Peripheral blood smear; 400 by 400 pixels; 100× oil immersion:
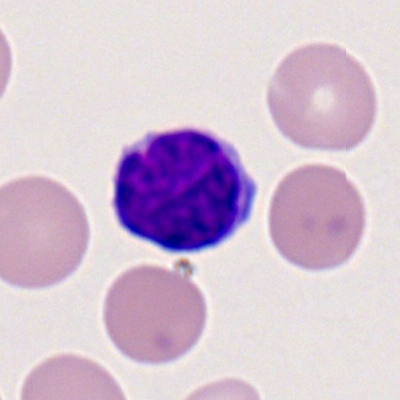 Cell type = typical lymphocyte.